Bone marrow aspirate smear
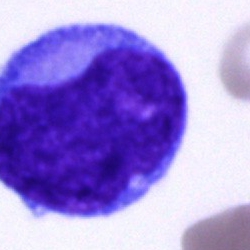The cell shown is a blast.